40× objective, oil immersion · bone marrow smear: 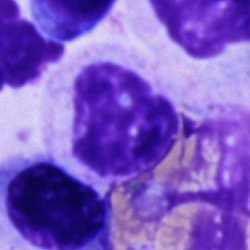

This is an unidentifiable cell.